Cell of interest centered in the field; bone marrow smear; 250 by 250 pixels: 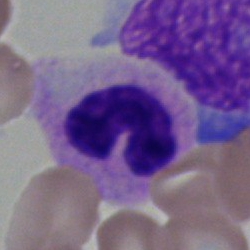Specimen: bone marrow smear.
Classification: band-form neutrophil.